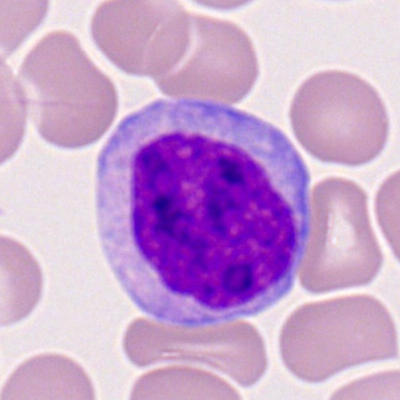
This is a monocyte.